Peripheral blood smear; cell of interest centered in the field; May Grünwald-Giemsa stain
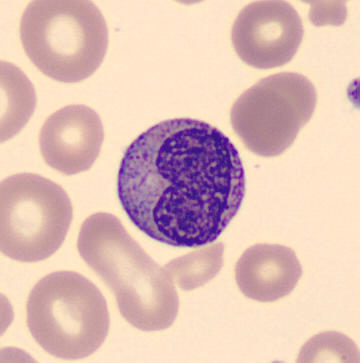Specimen: peripheral blood film.
Cell: metamyelocyte.
Lineage: myeloid.